Bone marrow aspirate smear:
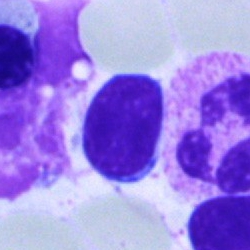 This is a lymphocyte.